Bone marrow smear
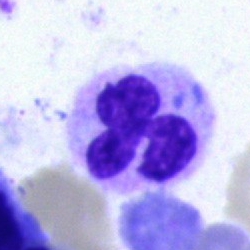
Cell = neutrophil (segmented).